Bone marrow aspirate smear; image size 250×250
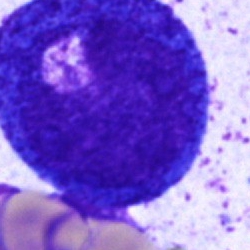

{"cell_type": "promyelocyte", "lineage": "myeloid"}